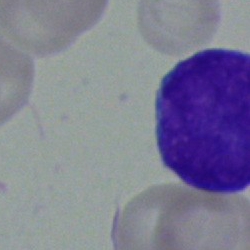Classification = blast cell.